Bone marrow aspirate smear.
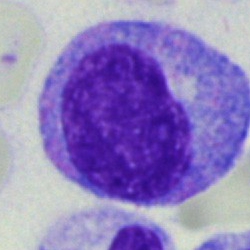Classification = promyelocyte.